Bone marrow aspirate smear.
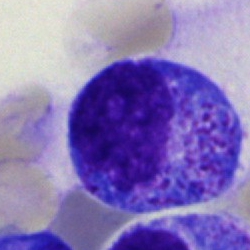

{"cell_type": "promyelocyte", "lineage": "myeloid"}